Bone marrow smear · cell of interest centered in the field.
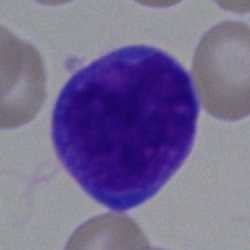Q: What cell is this?
A: This is a blast.